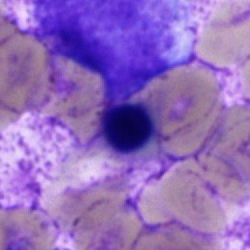Bone marrow smear showing a normoblast.